Bone marrow smear; Pappenheim-stained; 40× oil immersion
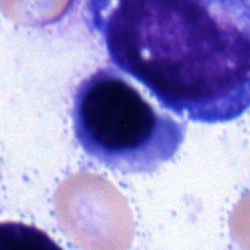
Specimen: bone marrow smear.
Classification: erythroblast.